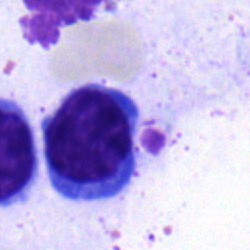Q: What is the morphological classification of this cell?
A: This is a lymphocyte.